Bone marrow smear — 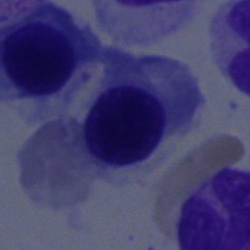 Specimen: bone marrow aspirate smear.
Cell type: nucleated red blood cell.
Lineage: erythroid.